Bone marrow aspirate smear
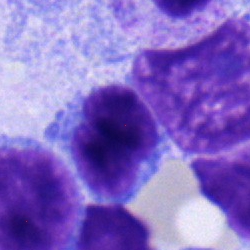 Impression — lymphocyte.